Bone marrow smear · cropped around one cell · Pappenheim-stained.
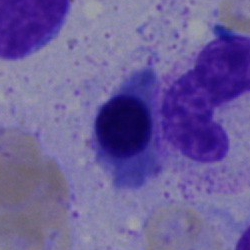

Morphological class: erythroblast.